Bone marrow smear.
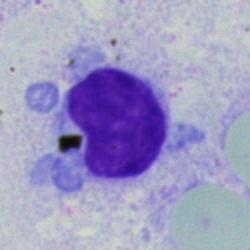 Specimen: bone marrow smear.
Morphological class: lymphocyte.